May-Grünwald-Giemsa/Pappenheim stain. Bone marrow smear:
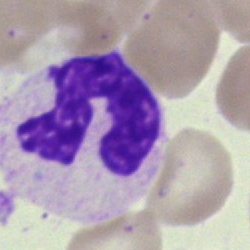 Classification: segmented neutrophil.